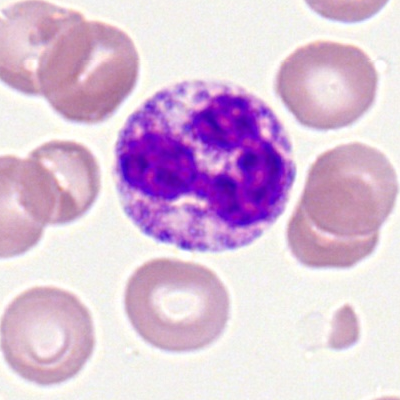Peripheral blood film, cell at the center — polymorphonuclear neutrophil.